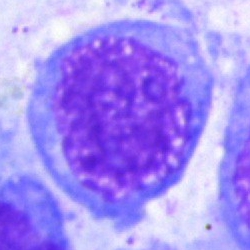Morphological class = blast.